Bone marrow aspirate smear — 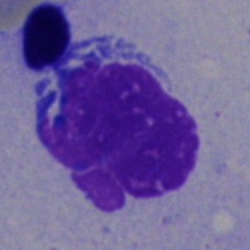Showing an artefact.